Bone marrow aspirate smear; single-cell crop; 40× objective, oil immersion:
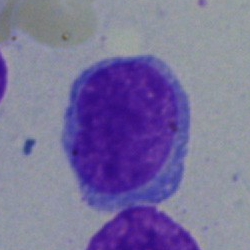Morphology — blast cell.